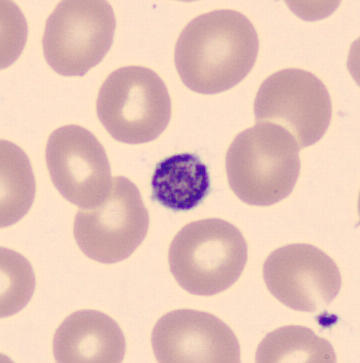 Specimen: peripheral blood film.
Morphological class: thrombocyte.